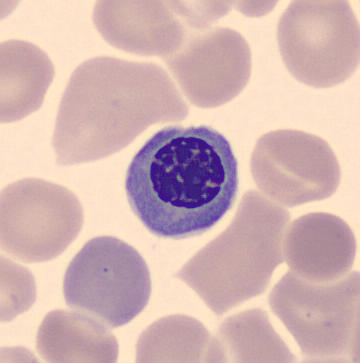
Erythroblast.